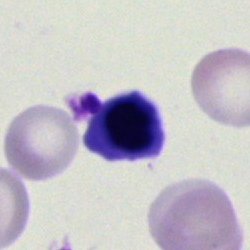 The classification is nucleated red cell.